Bone marrow aspirate smear; 40× oil immersion; image size 250×250:
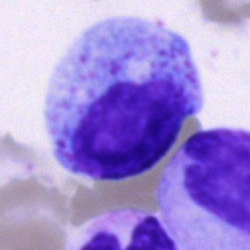 Impression — promyelocyte.